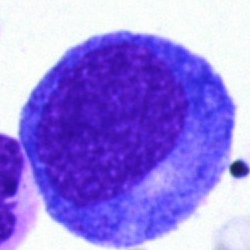
Specimen: bone marrow smear.
Cell type: promyelocyte.
Lineage: myeloid.